Bone marrow smear
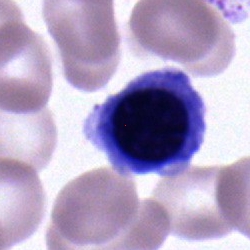
Morphological class — nucleated red cell.